Peripheral blood film: 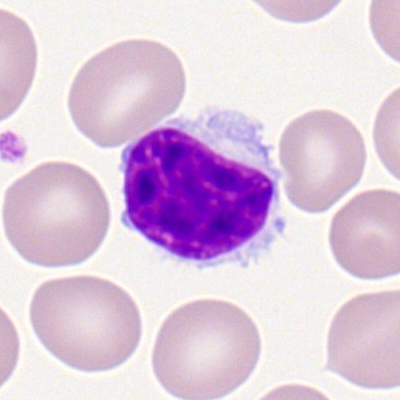 Morphological class — lymphocyte.